Bone marrow smear; field centered on one cell
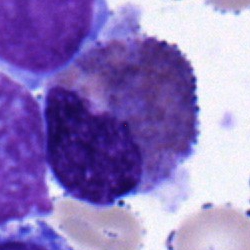 Cell type: eosinophil.